Bone marrow smear.
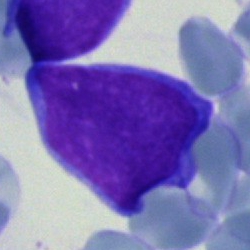Morphology consistent with a blast cell.